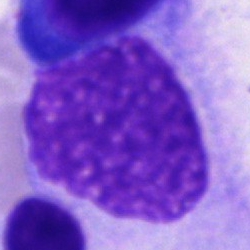Impression → artefact.